Bone marrow smear:
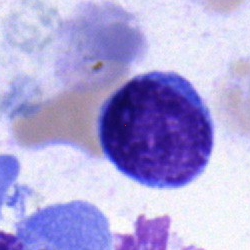
Classification = blast cell.